Bone marrow smear.
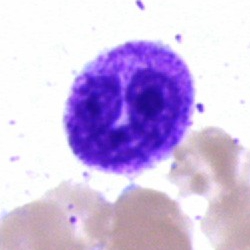
Polymorphonuclear neutrophil.